Bone marrow aspirate smear — 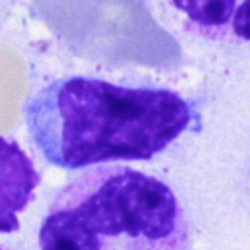
Impression → lymphocyte.